Bone marrow smear
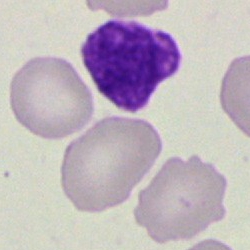
This is an artefact.